Field centered on one cell · bone marrow smear · May-Grünwald-Giemsa stain — 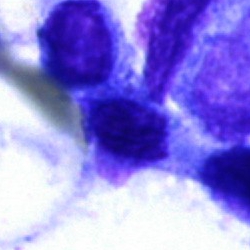

The classification is artifact.